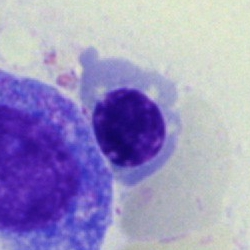Bone marrow smear showing a nucleated red cell.